Bone marrow smear — 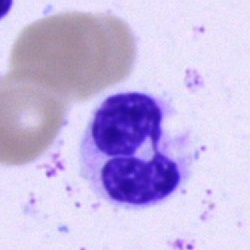A neutrophil (segmented).